Bone marrow aspirate smear. MGG-stained.
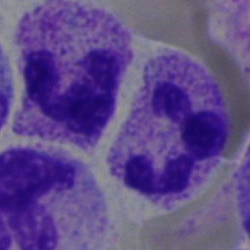

Classification — neutrophil (segmented).